Bone marrow smear · MGG-stained — 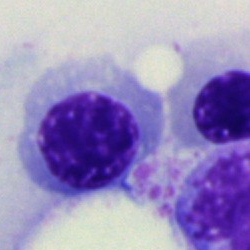

Morphology — nucleated red cell.